Bone marrow smear; image size 250×250
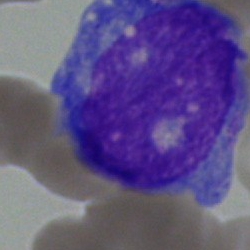
Morphology — basophil.